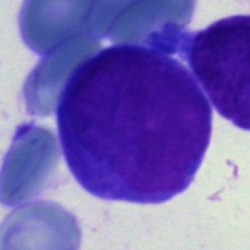

Q: What cell is this?
A: A blast.